250×250; May-Grünwald-Giemsa stain; bone marrow aspirate smear: 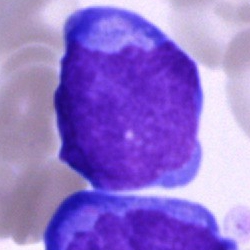 This is a blast.